Bone marrow smear.
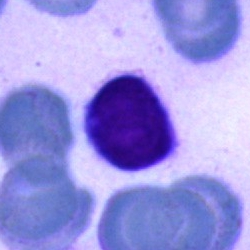

This is a lymphocyte.